Bone marrow smear · 40× objective, oil immersion: 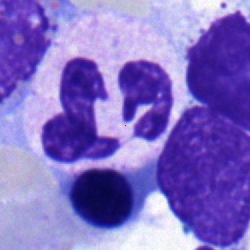

The cell shown is a neutrophil (segmented).